Bone marrow aspirate smear. MGG-stained — 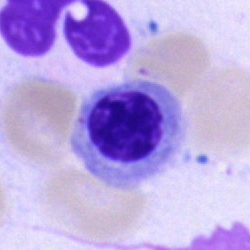
The cell shown is a normoblast.